Brightfield, 40× oil-immersion objective · bone marrow aspirate smear.
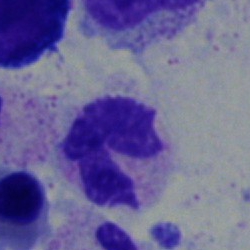 Neutrophil (segmented).